Single-cell crop. Automated cell imaging (CellaVision DM96). Peripheral blood film: 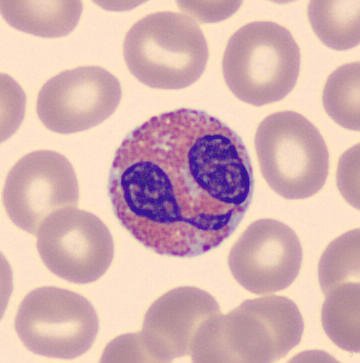Specimen: peripheral blood smear.
Morphological class: eosinophil.
Lineage: myeloid.